Bone marrow aspirate smear: 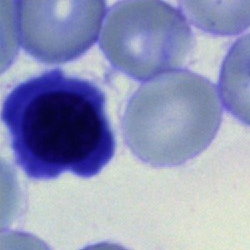

Normoblast.